Peripheral blood film
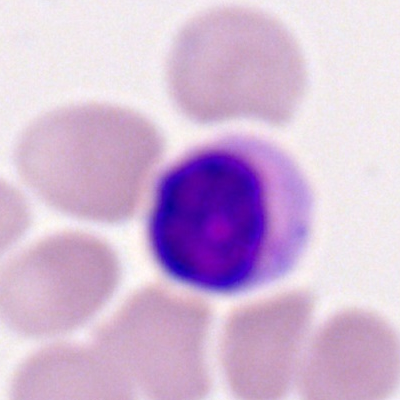

Classification: lymphocyte.